Bone marrow smear: 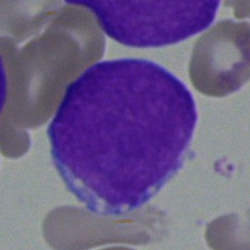 Blast.